Bone marrow aspirate smear
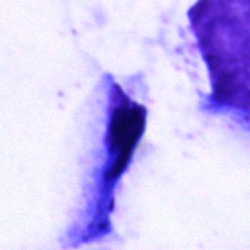Q: What is shown here?
A: This is an artefact.